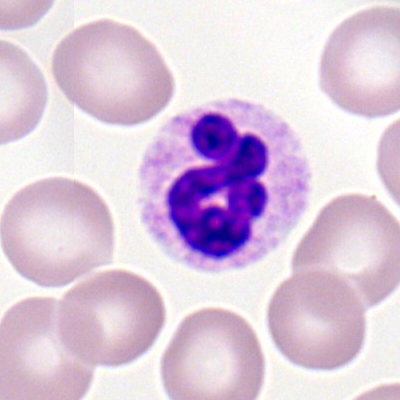
Q: What is shown here?
A: It is a neutrophil (segmented).